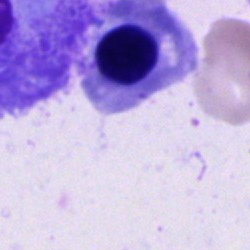
A nucleated red blood cell on a bone marrow smear.